Brightfield, 40× oil-immersion objective. Bone marrow aspirate smear — 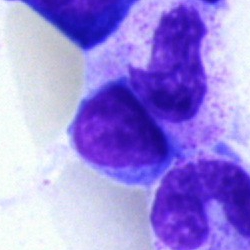Specimen: bone marrow aspirate smear.
Classification: lymphocyte.
Lineage: lymphoid.